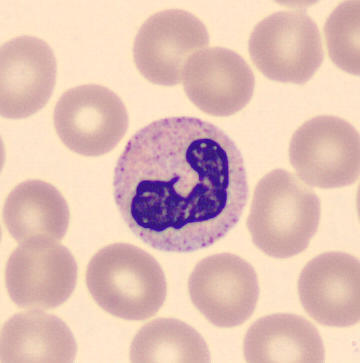
Morphological class: stab cell. Acquisition: Peripheral blood smear; MGG stain; automated cell imaging (CellaVision DM96).